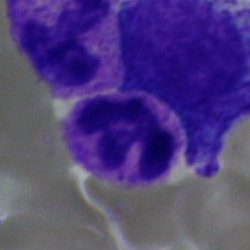 Bone marrow aspirate smear, cell at the center — segmented neutrophil.